Bone marrow aspirate smear: 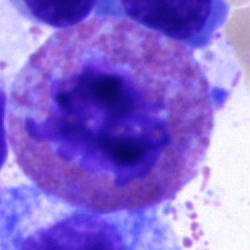

Morphology → eosinophilic granulocyte.